Peripheral blood film — 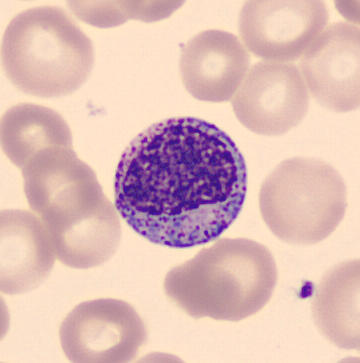
The cell shown is a myelocyte.